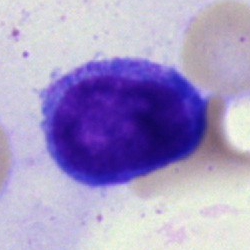

Cell type = lymphocyte.